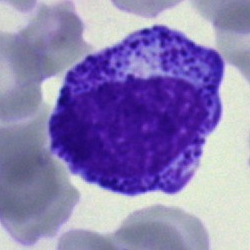
A promyelocyte.